Bone marrow smear:
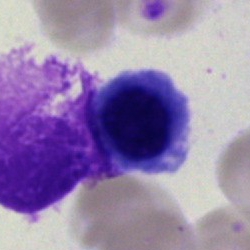 Cell type = nucleated red cell.